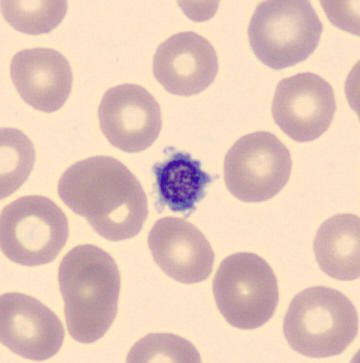This is a platelet.